Bone marrow aspirate smear; image size 250×250; May-Grünwald-Giemsa stain:
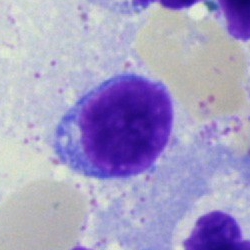
Morphological class — lymphocyte.